Cropped around one cell; 100× oil immersion; peripheral blood smear: 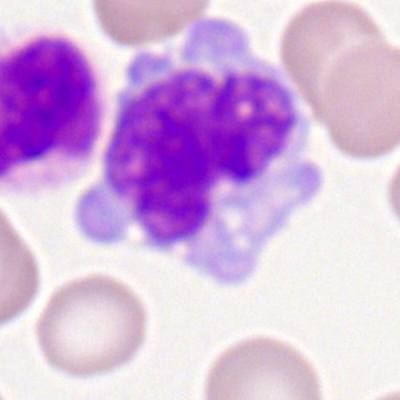The classification is monocyte.